Bone marrow aspirate smear · 250×250 · single-cell crop: 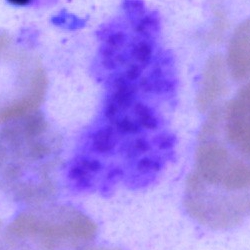
An artifact.